Peripheral blood film. Romanowsky-stained — 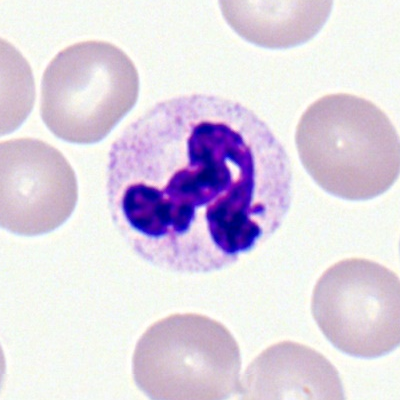
The cell type is neutrophil (segmented).